Bone marrow aspirate smear.
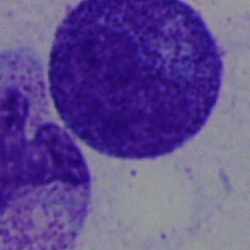
Q: What cell is this?
A: A promyelocyte.